Image size 250×250 · bone marrow aspirate smear · brightfield microscopy, 40× oil immersion — 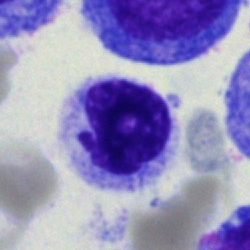Q: Identify the cell.
A: It is a lymphocyte.